Bone marrow smear. 250 by 250 pixels:
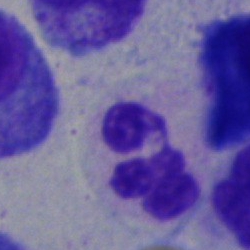
Impression → segmented neutrophil.